Bone marrow aspirate smear; 40× oil immersion:
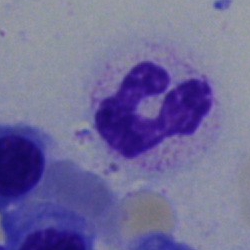 The cell is segmented neutrophil.